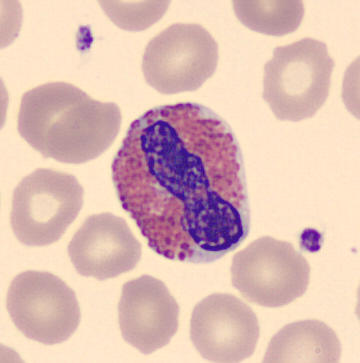
Image: Peripheral blood smear. Identified as an eosinophil.